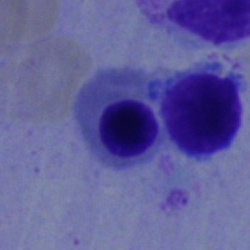

Specimen: bone marrow aspirate smear.
Cell: erythroblast.
Lineage: erythroid.